Bone marrow aspirate smear: 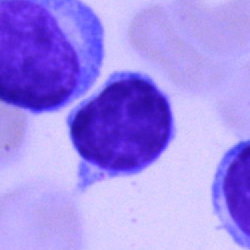 Showing a lymphocyte.